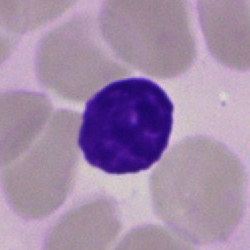Specimen: bone marrow smear.
Classification: artifact.